Bone marrow smear:
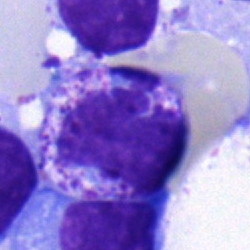A segmented neutrophil.